Bone marrow aspirate smear · cell of interest centered in the field
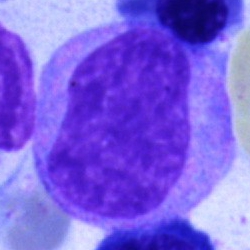
Monocyte.